Cell of interest centered in the field. Bone marrow smear
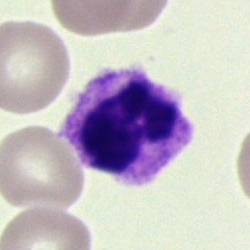Q: What type of cell is this?
A: This is a polymorphonuclear neutrophil.